Bone marrow smear; cropped around one cell:
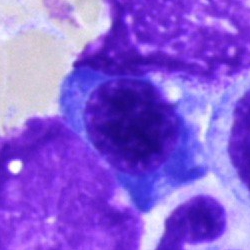
Cell: normoblast.